Cell of interest centered in the field; bone marrow smear
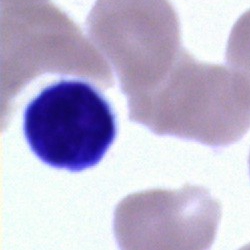Morphological class = lymphocyte.